Bone marrow aspirate smear
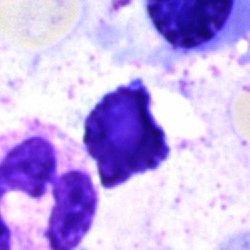
The cell shown is an artifact.